Bone marrow aspirate smear. MGG-stained. Cropped around one cell.
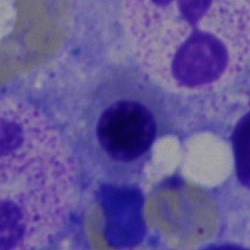
Cell type = normoblast.